Bone marrow aspirate smear.
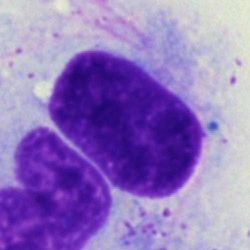
Cell type = artifact.